Brightfield, 40× oil-immersion objective. Bone marrow aspirate smear. 250 by 250 pixels:
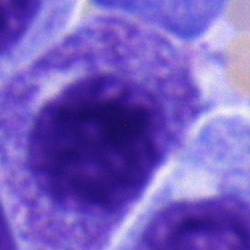 The cell type is myelocyte.